250 by 250 pixels; bone marrow aspirate smear.
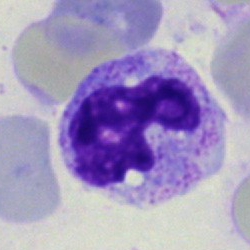

Specimen: bone marrow aspirate smear.
Morphological class: segmented neutrophil.
Lineage: myeloid.